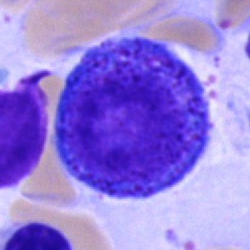
Cell — promyelocyte.